Bone marrow aspirate smear: 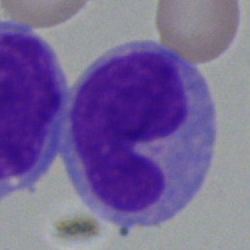

Monocyte.